Bone marrow aspirate smear · Pappenheim-stained.
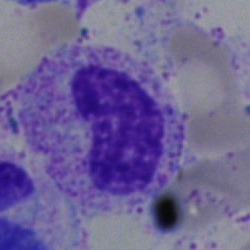
Q: Identify the cell.
A: It is a metamyelocyte.